Image size 250×250; bone marrow aspirate smear:
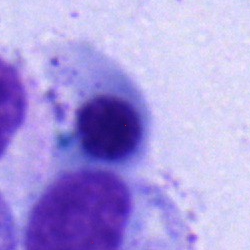

Q: What cell is this?
A: This is a nucleated red cell.